Bone marrow aspirate smear: 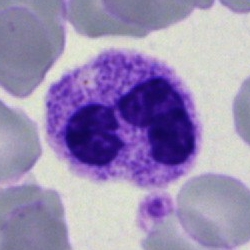 The cell shown is a polymorphonuclear neutrophil.